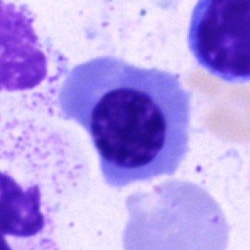 {"cell_type": "erythroblast", "lineage": "erythroid"}